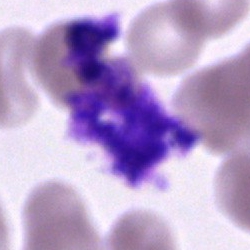
Specimen: bone marrow smear.
Classification: artefact.